Bone marrow smear
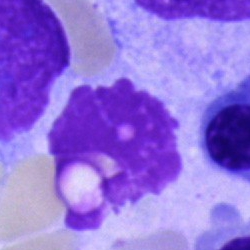 {"cell_type": "artefact"}